250×250. Bone marrow smear. Brightfield microscopy, 40× oil immersion — 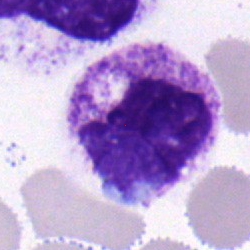Showing an eosinophilic granulocyte.